Peripheral blood smear — 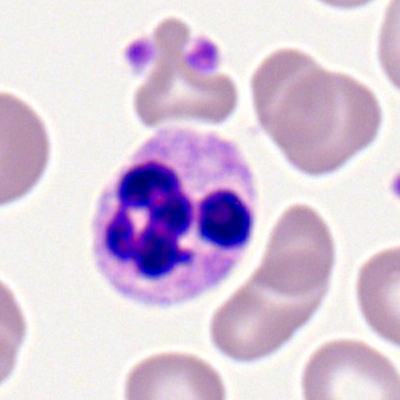

This is a segmented neutrophil.